Peripheral blood smear: 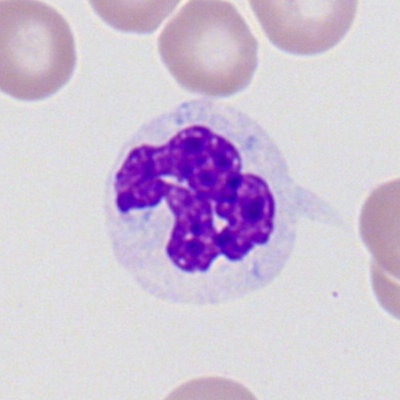 Cell type: segmented neutrophil.